Bone marrow smear
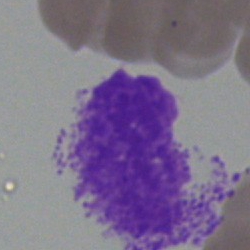

The morphological class is artifact.